Bone marrow smear
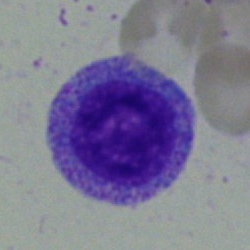

The cell type is myelocyte.